Bone marrow aspirate smear · 250×250 px · cropped around one cell
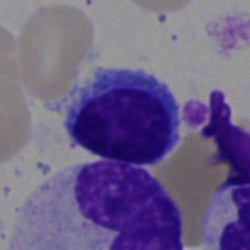 Morphological class — lymphocyte.